Bone marrow aspirate smear. 250×250
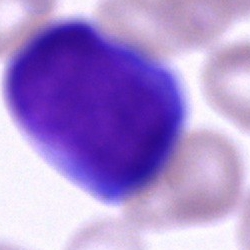{"cell_type": "blast"}